Peripheral blood smear. 400×400 px
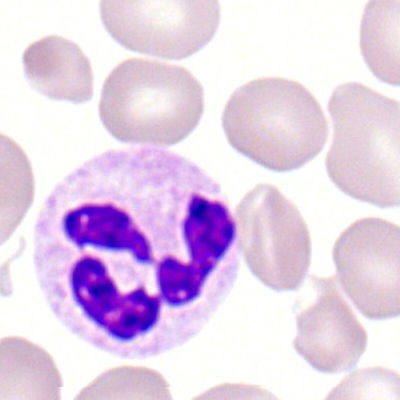 Cell type: polymorphonuclear neutrophil.